Bone marrow smear: 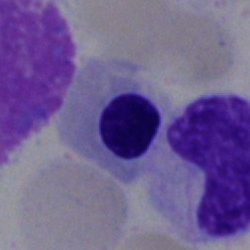Morphology → nucleated red blood cell.